Bone marrow smear: 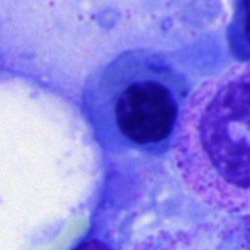
A normoblast.